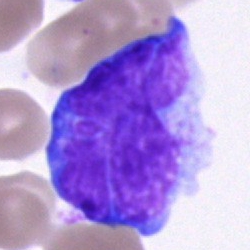
The classification is unidentifiable cell.